Bone marrow smear
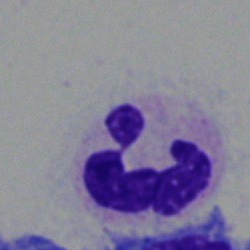The cell shown is a segmented neutrophil.